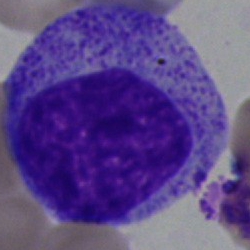 Morphology — promyelocyte.